Bone marrow aspirate smear
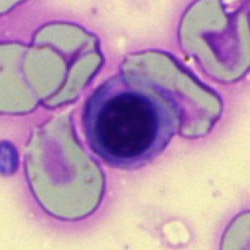

Specimen: bone marrow smear.
Morphological class: nucleated red cell.
Lineage: erythroid.